Bone marrow aspirate smear.
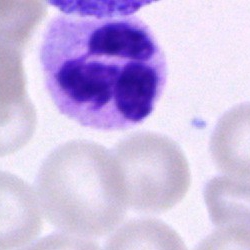

Cell at the center identified as a polymorphonuclear neutrophil.